May-Grünwald-Giemsa stain. Bone marrow aspirate smear
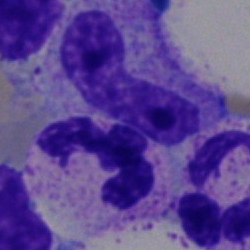
{"cell_type": "segmented neutrophil", "lineage": "myeloid"}